Peripheral blood film.
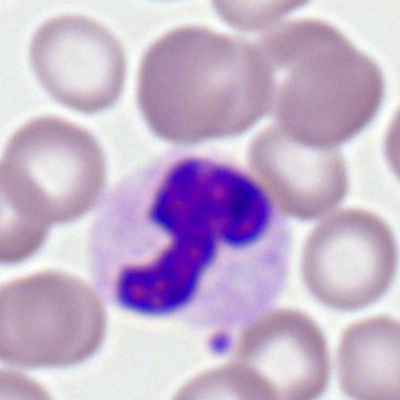 Morphology consistent with a segmented neutrophil.